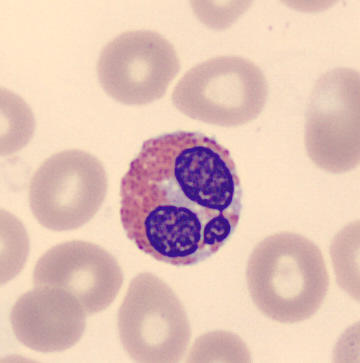
The classification is eosinophil.